250×250; bone marrow smear — 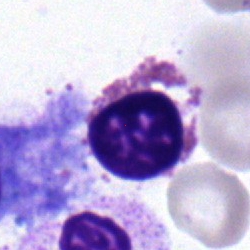
The cell is eosinophilic granulocyte.